Image size 250×250 · 40× oil immersion · bone marrow aspirate smear
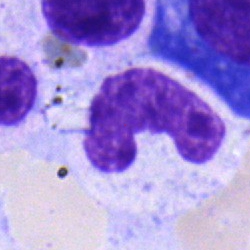Showing a stab cell.